Bone marrow smear.
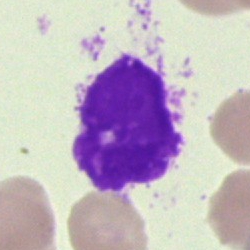
Morphology consistent with an artifact.